Bone marrow aspirate smear · May-Grünwald-Giemsa stain · 40× objective, oil immersion: 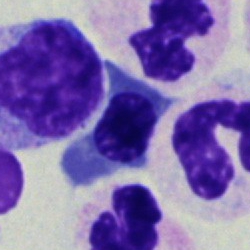

Q: What type of cell is this?
A: It is a nucleated red blood cell.